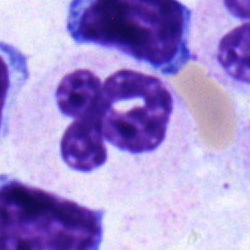
A segmented neutrophil on a bone marrow smear.